400 by 400 pixels; peripheral blood film:
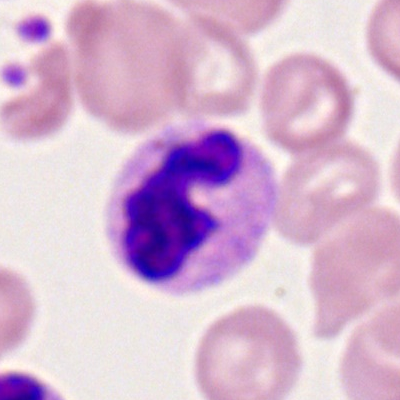

Segmented neutrophil.